Bone marrow smear — 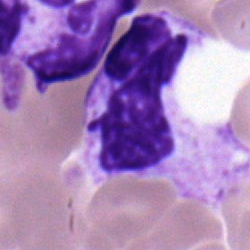

This is a segmented neutrophil.